Peripheral blood smear; 400×400 px; 100× objective, oil immersion.
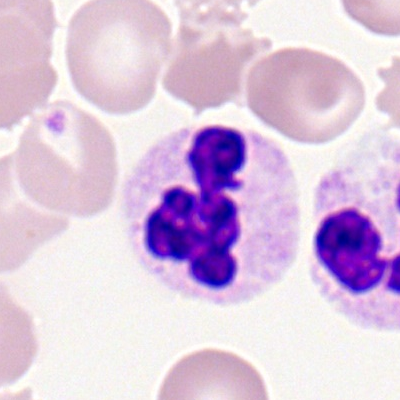Showing a polymorphonuclear neutrophil.